Bone marrow aspirate smear:
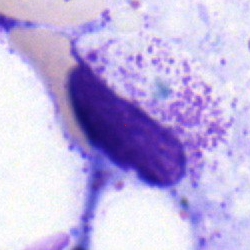
Morphology → myelocyte.